Bone marrow aspirate smear — 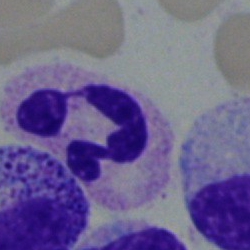
Neutrophil (segmented).